Bone marrow smear
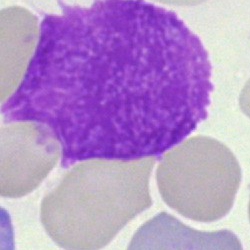

Q: What is shown here?
A: This is an artifact.